Bone marrow smear · 250×250
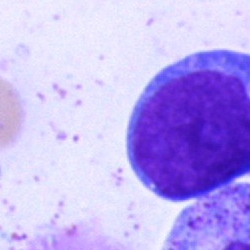
The cell shown is a blast.